Bone marrow smear; image size 250×250; cell of interest centered in the field — 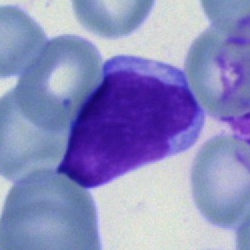 The classification is lymphocyte.